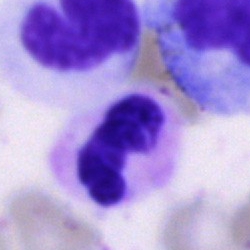Morphological class = neutrophil (segmented).